Bone marrow smear: 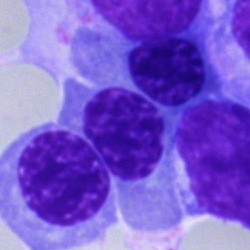

Classification = nucleated red cell.